Bone marrow aspirate smear · May-Grünwald-Giemsa/Pappenheim stain · cell of interest centered in the field:
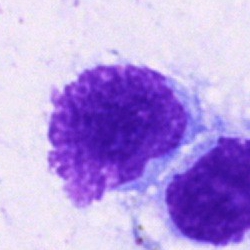Morphology consistent with an artifact.